Bone marrow aspirate smear — 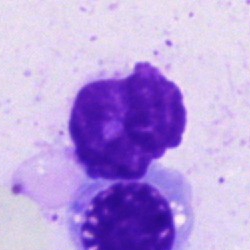Morphological class — normoblast.